Bone marrow aspirate smear: 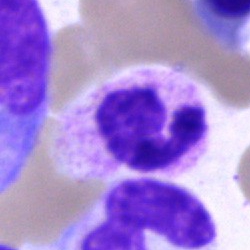Polymorphonuclear neutrophil.